40× oil immersion · May-Grünwald-Giemsa/Pappenheim stain · bone marrow smear.
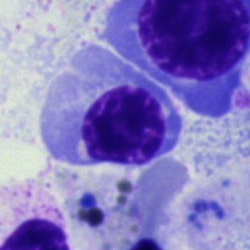
The cell is normoblast.